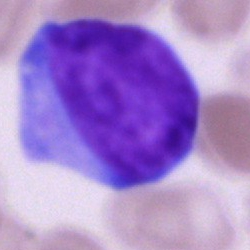This is a blast cell.